Bone marrow smear; May-Grünwald-Giemsa stain.
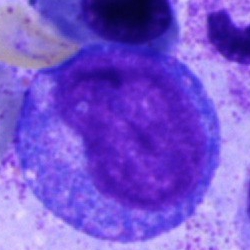 Q: Identify the cell.
A: This is a progranulocyte.